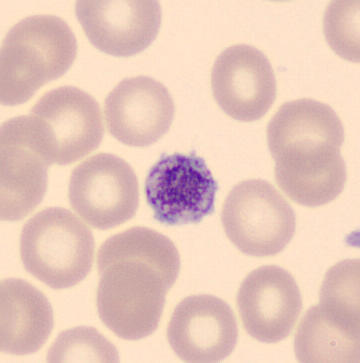Acquisition: Peripheral blood film. MGG-stained.
Morphological class — platelet (thrombocyte).